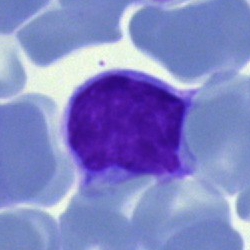 Specimen: bone marrow aspirate smear.
Morphological class: lymphocyte.
Lineage: lymphoid.